Bone marrow aspirate smear — 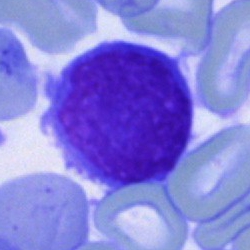

Cell at the center identified as a lymphocyte.